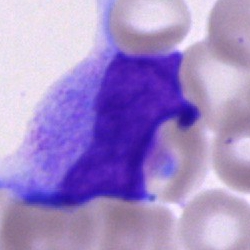

The classification is unidentifiable cell.